Field centered on one cell. Bone marrow aspirate smear. May-Grünwald-Giemsa/Pappenheim stain
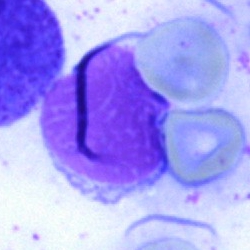

Specimen: bone marrow smear.
Cell: unidentifiable cell.